Bone marrow aspirate smear — 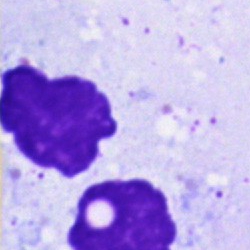

Specimen: bone marrow aspirate smear.
Cell type: artefact.